Peripheral blood film · image size 400×400 — 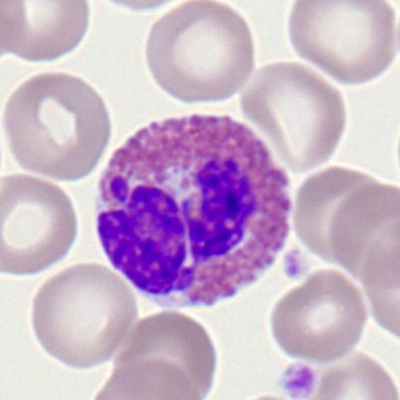Cell at the center identified as an eosinophil.